Peripheral blood smear · Romanowsky stain — 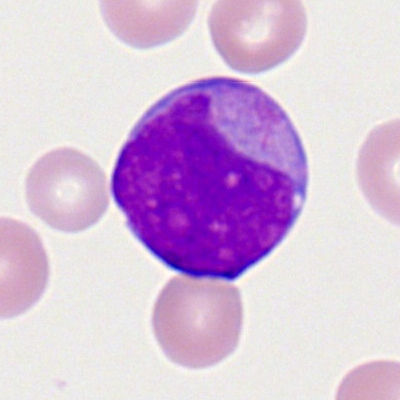
Q: What cell is this?
A: This is a myeloblast.